250×250; bone marrow smear; MGG-stained: 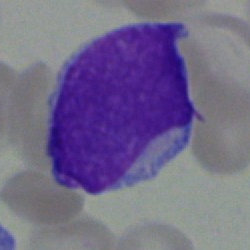

Q: What type of cell is this?
A: Blast.